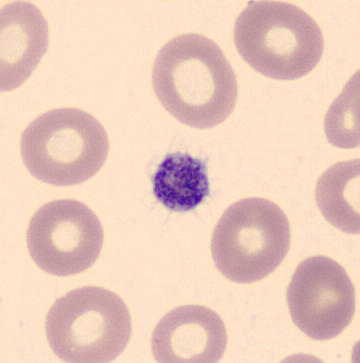

Peripheral blood film.

Classification — platelet.